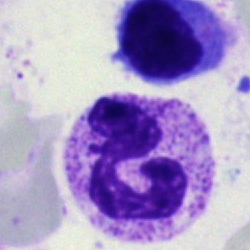

Morphological class: neutrophil (segmented).